Bone marrow aspirate smear:
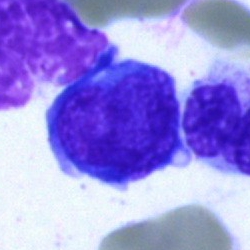

Showing a blast.